Pappenheim-stained; cropped around one cell; bone marrow smear.
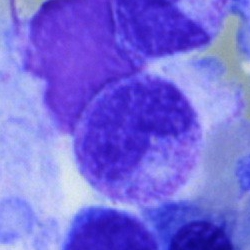 Showing a band neutrophil.